Bone marrow aspirate smear
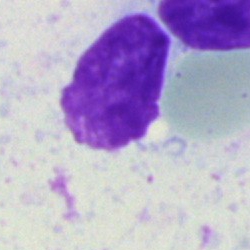
Q: What is shown here?
A: Artefact.